Bone marrow aspirate smear · cropped around one cell.
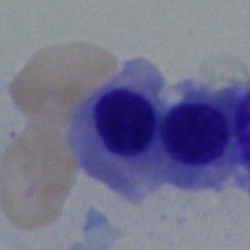

Showing a nucleated red cell.